Bone marrow aspirate smear
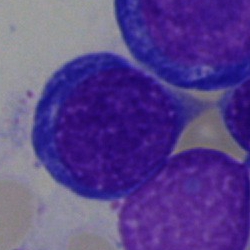Morphology consistent with a nucleated red cell.